Cropped around one cell; MGG-stained; bone marrow smear — 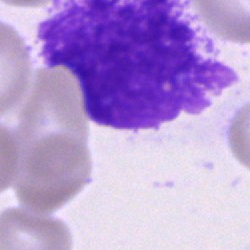
The morphological class is artifact.